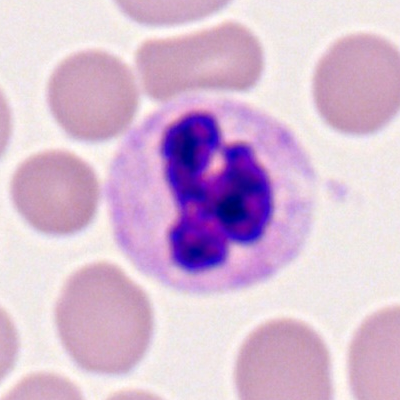

A segmented neutrophil on a peripheral blood smear.